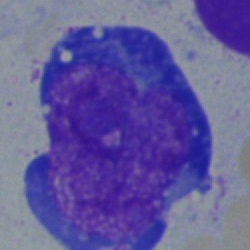

Cell type: blast.